Cropped around one cell; bone marrow smear — 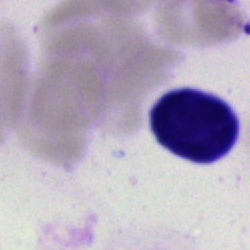The classification is lymphocyte.